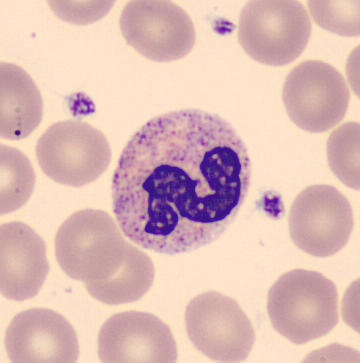
Preparation: Peripheral blood smear.
The cell shown is a segmented neutrophil.